Bone marrow smear · cell of interest centered in the field · 40× oil immersion
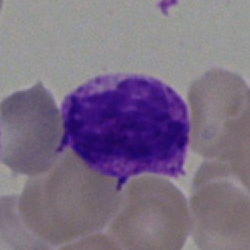

Morphology consistent with a basophilic granulocyte.